Bone marrow aspirate smear · brightfield, 40× oil-immersion objective: 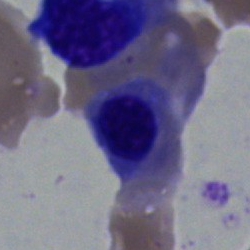

Specimen: bone marrow smear.
Classification: erythroblast.
Lineage: erythroid.